Cropped around one cell. Bone marrow smear:
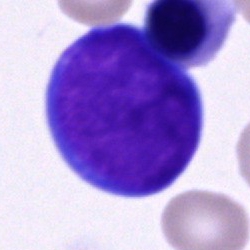
Showing a proerythroblast.